Bone marrow aspirate smear
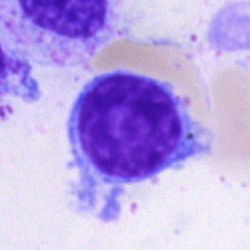Q: Identify the cell.
A: This is a lymphocyte.